Bone marrow smear; Pappenheim-stained:
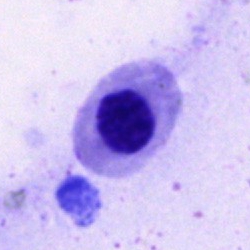
Q: What type of cell is this?
A: It is a nucleated red blood cell.